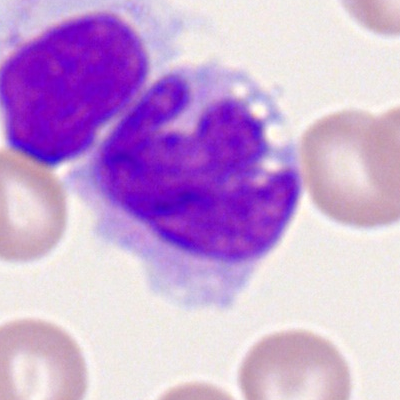Showing a monocyte.